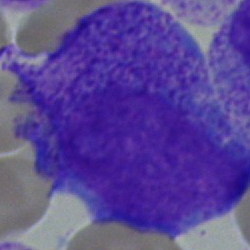
Specimen: bone marrow smear.
Cell type: promyelocyte.
Lineage: myeloid.